Bone marrow aspirate smear. Cropped around one cell:
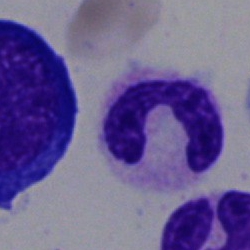

Q: What cell is this?
A: This is a neutrophil (segmented).